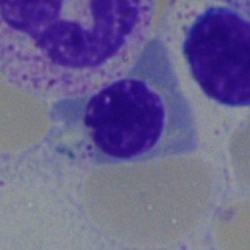

Specimen: bone marrow aspirate smear.
Cell type: erythroblast.